Field centered on one cell; image size 250×250; bone marrow smear — 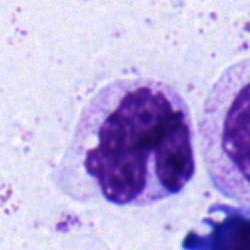
Q: What cell is this?
A: Stab cell.